Single-cell crop. Bone marrow aspirate smear
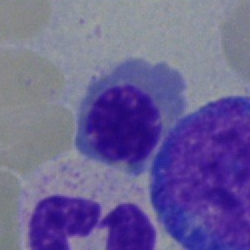

A nucleated red blood cell.